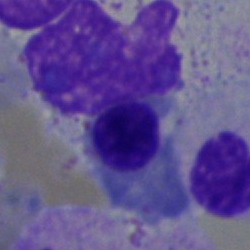 {"cell_type": "nucleated red blood cell", "lineage": "erythroid"}